MGG-stained. 250×250 px. Bone marrow smear: 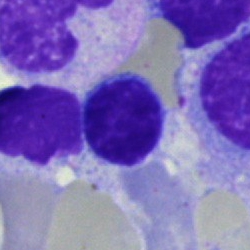

Impression — lymphocyte.